Bone marrow aspirate smear: 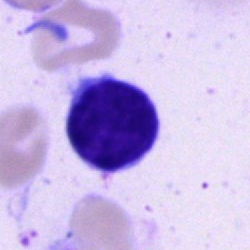 Cell: lymphocyte.